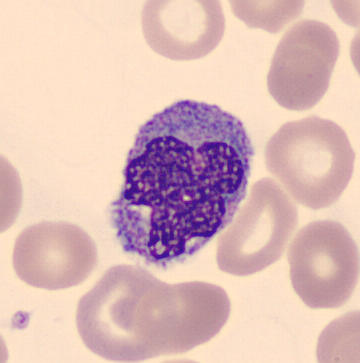

Cell: monocyte. Peripheral blood smear.